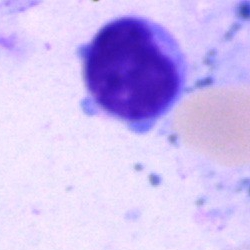
Q: Which cell type is shown here?
A: This is a lymphocyte.